Peripheral blood smear · M8 digital microscope (Precipoint), 100× oil immersion
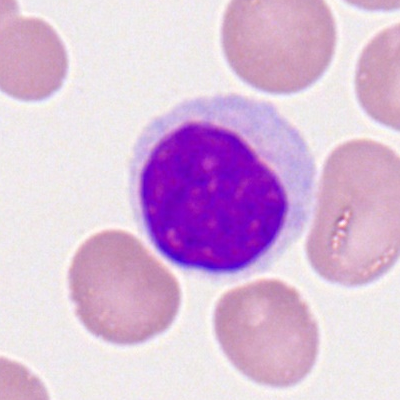Q: What type of cell is this?
A: This is a typical lymphocyte.